Bone marrow aspirate smear: 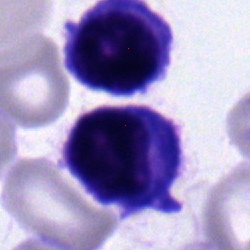 Classification — plasmacyte.